Bone marrow aspirate smear — 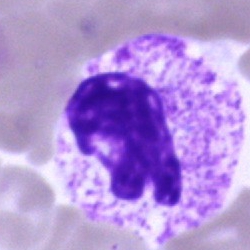 Morphology consistent with a neutrophil (segmented).